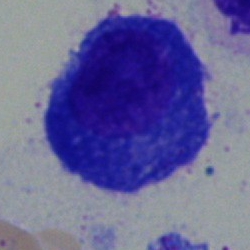Impression — plasmacyte.